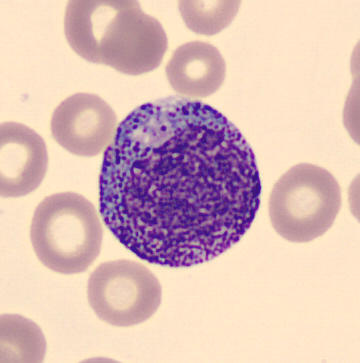 Peripheral blood film; MGG stain.
The cell shown is a progranulocyte.